Bone marrow smear:
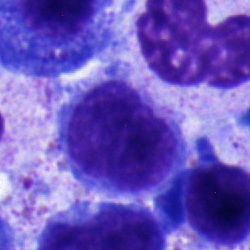 Monocyte.